Bone marrow aspirate smear: 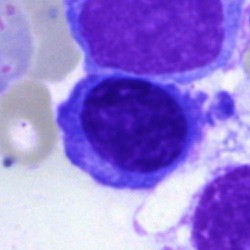Specimen: bone marrow smear.
Classification: plasma cell.
Lineage: lymphoid.